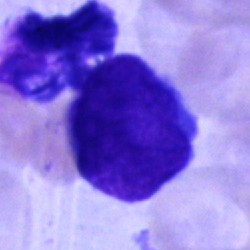{"cell_type": "blast"}